Bone marrow smear
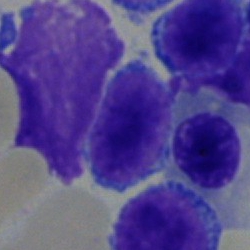 Lymphocyte.